Bone marrow aspirate smear
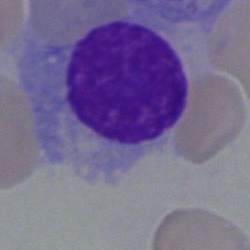

Plasma cell.